Bone marrow aspirate smear; 40× objective, oil immersion
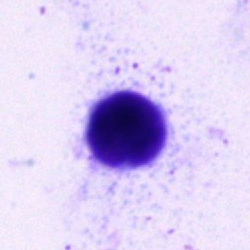 Cell = lymphocyte.